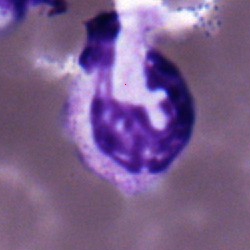 Q: What is shown here?
A: It is a neutrophil (segmented).